Bone marrow aspirate smear
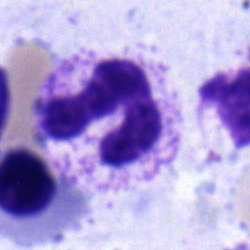Q: Identify the cell.
A: This is a band-form neutrophil.